Bone marrow smear: 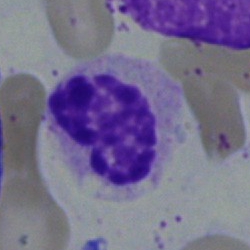
Morphological class: stab cell.